Bone marrow smear:
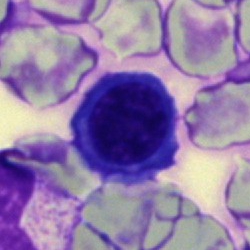
Morphology consistent with a nucleated red blood cell.